MGG-stained; bone marrow aspirate smear.
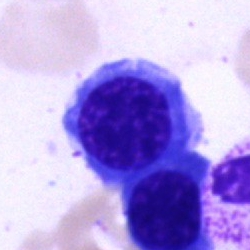A nucleated red cell.